Cell of interest centered in the field. Bone marrow smear — 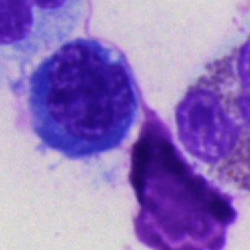 Q: Which cell type is shown here?
A: An erythroblast.